Bone marrow aspirate smear; cropped around one cell:
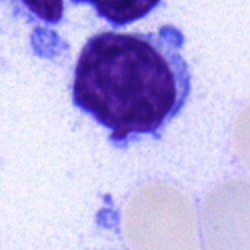A lymphocyte.